Bone marrow smear
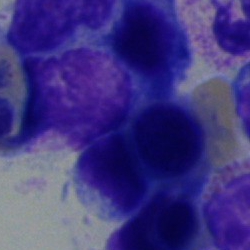
Morphology → normoblast.